Bone marrow smear. Field centered on one cell — 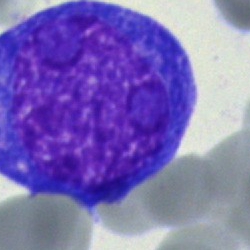 A blast.